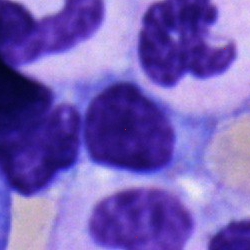

Specimen: bone marrow smear.
Morphological class: lymphocyte.